Bone marrow smear:
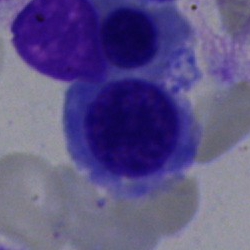 An erythroblast.